Peripheral blood film.
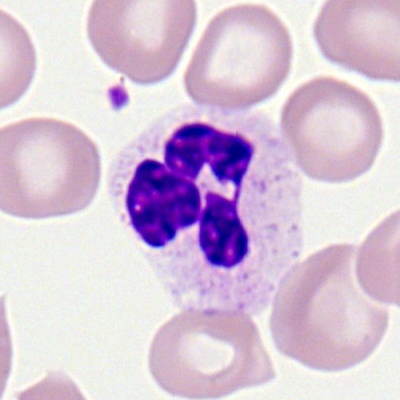Cell type — segmented neutrophil.